Bone marrow aspirate smear · field centered on one cell: 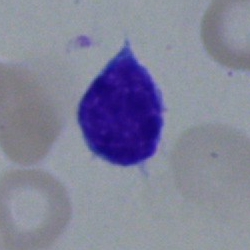
The cell is lymphocyte.